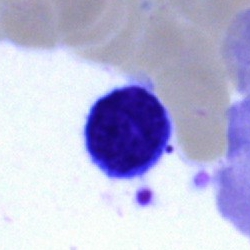
Impression — lymphocyte.